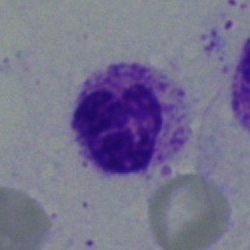
Showing a neutrophil (segmented).